Bone marrow aspirate smear. 250 by 250 pixels
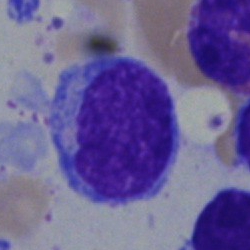Specimen: bone marrow aspirate smear.
Cell: lymphocyte.
Lineage: lymphoid.